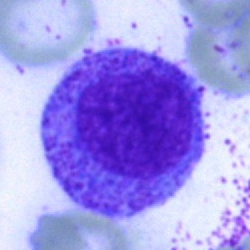 Cell type = promyelocyte.